Bone marrow aspirate smear.
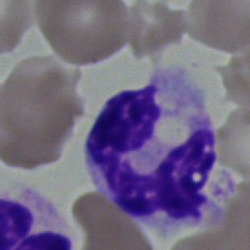 Segmented neutrophil.